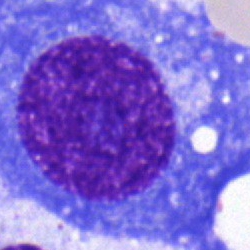 Morphology — plasmacyte.